Brightfield, 40× oil-immersion objective. Bone marrow smear
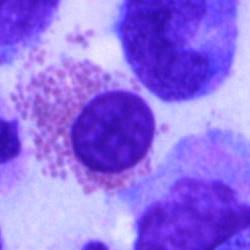 Q: Which cell type is shown here?
A: It is an eosinophilic granulocyte.